Bone marrow smear
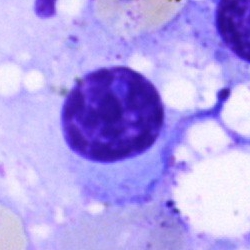

Specimen: bone marrow smear.
Classification: unidentifiable cell.